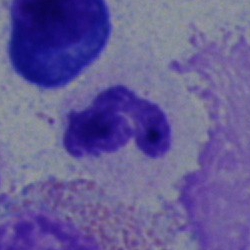 This is a polymorphonuclear neutrophil.